Peripheral blood smear — 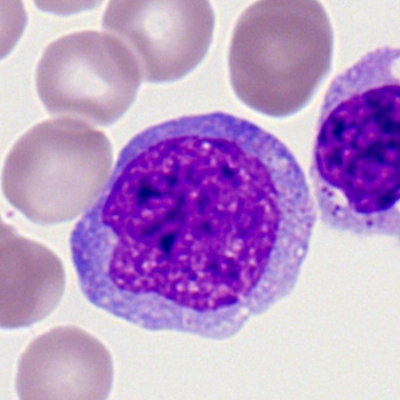Q: Identify the cell.
A: This is a monocyte.